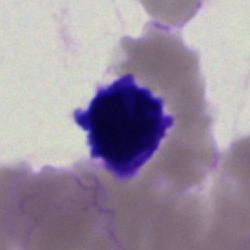 An artifact.